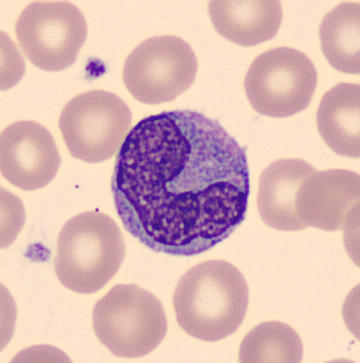

Field centered on one cell · peripheral blood film · CellaVision DM96 digital cell image.

The cell is monocyte.